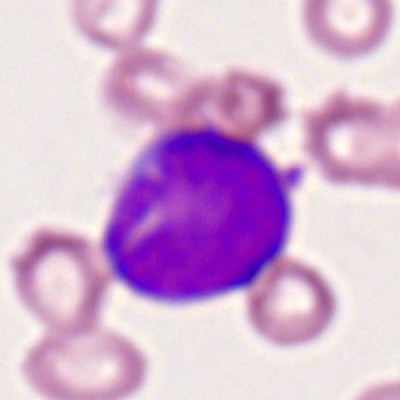

Peripheral blood film, cell at the center — myeloid blast.